Brightfield, 40× oil-immersion objective · MGG-stained · bone marrow aspirate smear.
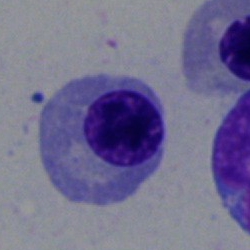Q: What cell is this?
A: It is a normoblast.